Brightfield microscopy, 40× oil immersion. May-Grünwald-Giemsa/Pappenheim stain. Bone marrow smear
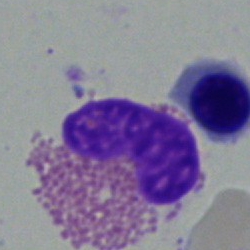

Eosinophil.